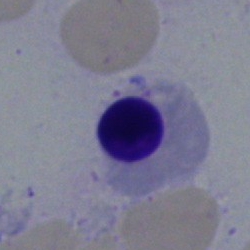 Specimen: bone marrow aspirate smear.
Cell: nucleated red cell.
Lineage: erythroid.